Bone marrow smear.
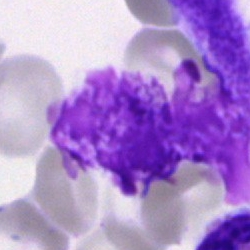

Impression → artefact.